40× oil immersion; bone marrow aspirate smear.
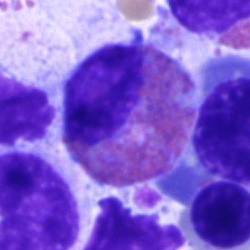

The cell shown is an eosinophil.